Bone marrow smear: 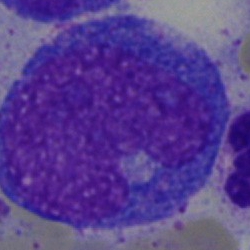 {"cell_type": "progranulocyte"}